Bone marrow smear: 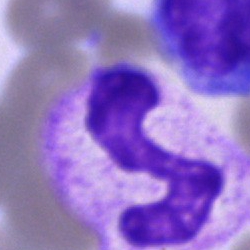

The cell shown is a band neutrophil.